Peripheral blood smear.
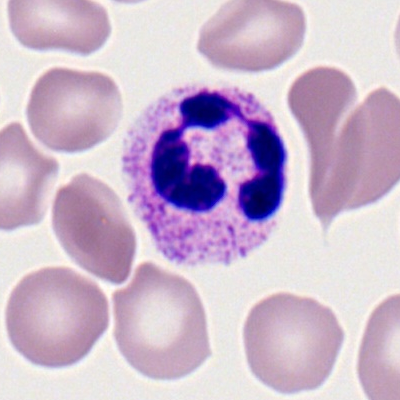

Q: What is shown here?
A: A polymorphonuclear neutrophil.